Bone marrow smear:
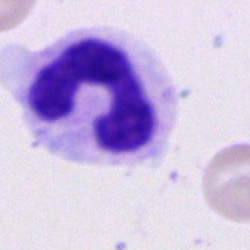Impression → stab cell.